Pappenheim-stained. Bone marrow smear: 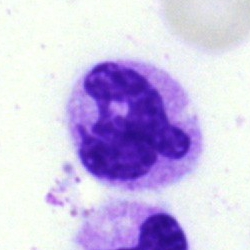Cell at the center identified as a polymorphonuclear neutrophil.